Field centered on one cell. Bone marrow smear:
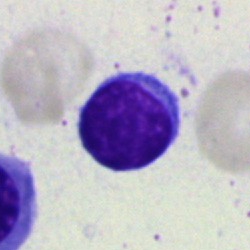

Morphological class: lymphocyte.